Bone marrow smear; 40× objective, oil immersion
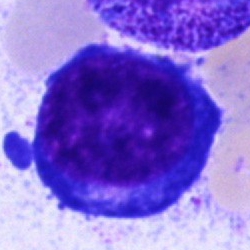 Cell at the center identified as a proerythroblast.